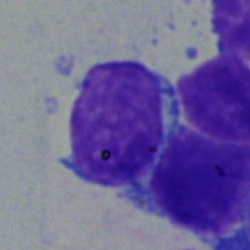 Cell type: lymphocyte.